Bone marrow aspirate smear. May-Grünwald-Giemsa/Pappenheim stain
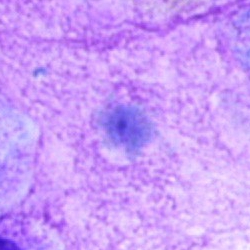
{"cell_type": "artefact"}